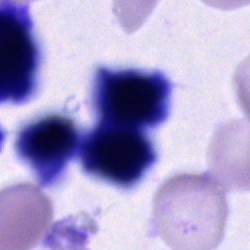Classification — unidentifiable cell.